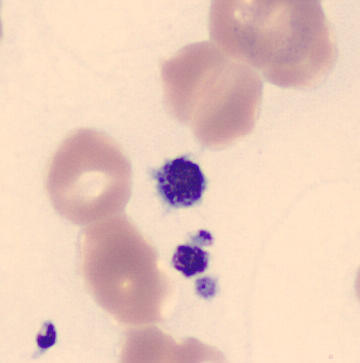

Preparation: Peripheral blood smear.

Morphology consistent with a platelet.